Bone marrow aspirate smear — 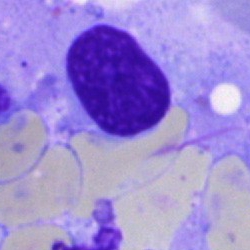
The cell type is artefact.